May-Grünwald-Giemsa/Pappenheim stain. Bone marrow aspirate smear.
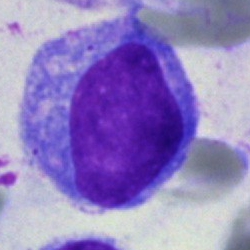 Q: Identify the cell.
A: This is a blast.